Bone marrow smear · 40× oil immersion.
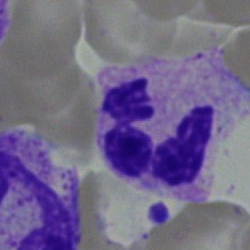

Showing a neutrophil (segmented).